Bone marrow aspirate smear; brightfield microscopy, 40× oil immersion.
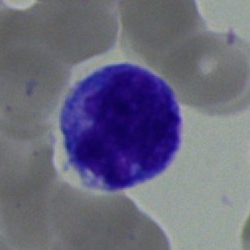
Cell type = monocyte.